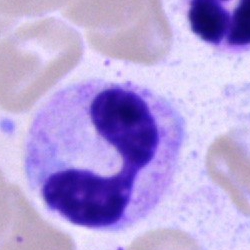
{"cell_type": "polymorphonuclear neutrophil"}